100× oil immersion · peripheral blood film: 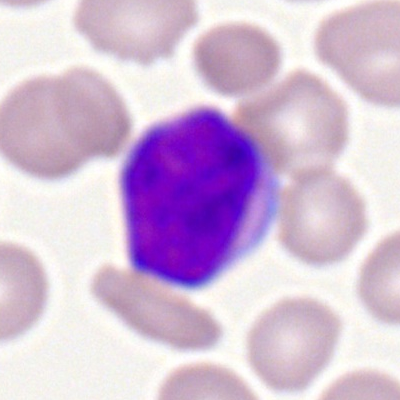
Morphology consistent with a myeloid blast.